Bone marrow smear: 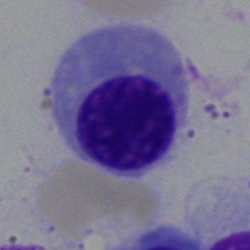
{"cell_type": "normoblast", "lineage": "erythroid"}